Bone marrow aspirate smear
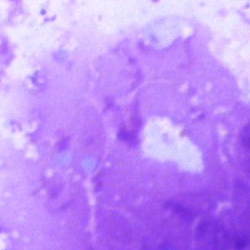 Artefact.